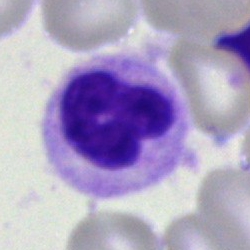Q: Which cell type is shown here?
A: A neutrophil (segmented).